Bone marrow smear — 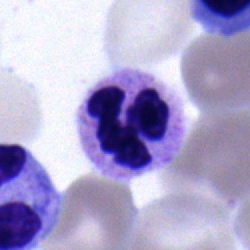

Morphology — polymorphonuclear neutrophil.